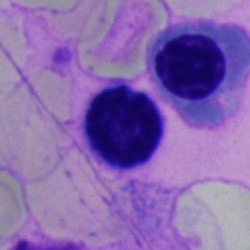 Specimen: bone marrow aspirate smear.
Morphological class: lymphocyte.